250×250 px; bone marrow smear: 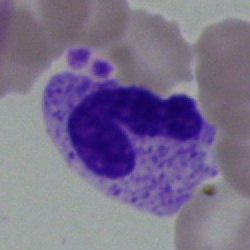This is a stab cell.